Bone marrow aspirate smear: 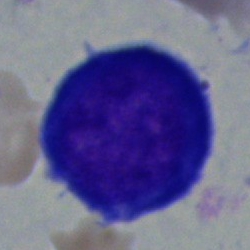Proerythroblast.